Bone marrow aspirate smear:
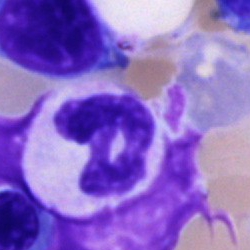
Morphology consistent with a neutrophil (segmented).